Bone marrow aspirate smear: 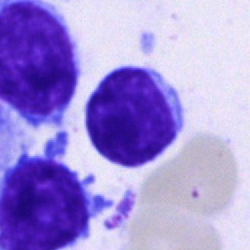A plasma cell.